40× objective, oil immersion · bone marrow smear:
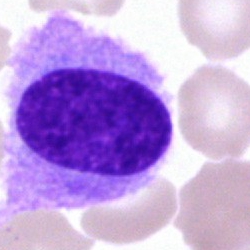 The cell type is hairy cell.